Bone marrow aspirate smear · brightfield, 40× oil-immersion objective · field centered on one cell: 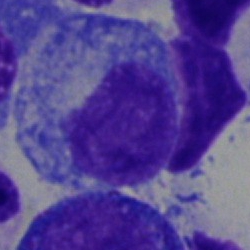 Cell — promyelocyte.